Bone marrow aspirate smear; May-Grünwald-Giemsa stain.
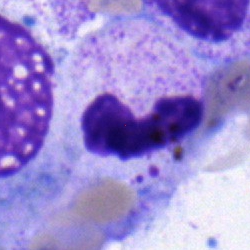
Stab cell.